Bone marrow aspirate smear · 40× objective, oil immersion — 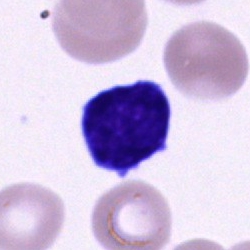Morphology consistent with a lymphocyte.